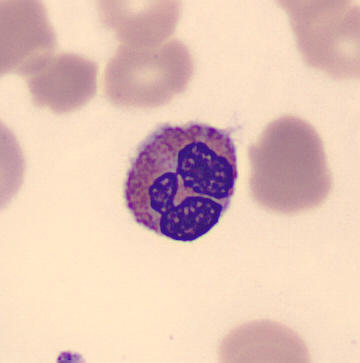
The morphological class is eosinophil.